Bone marrow aspirate smear:
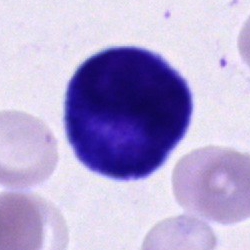 Cell = unidentifiable cell.